Bone marrow aspirate smear; MGG-stained:
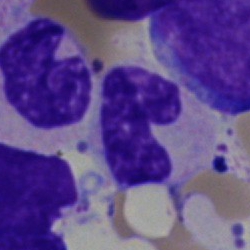 Showing a band-form neutrophil.